Bone marrow aspirate smear.
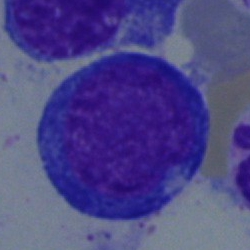 Cell at the center identified as a pronormoblast.